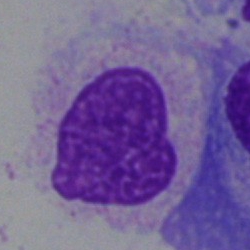

The morphological class is artefact.